May-Grünwald-Giemsa/Pappenheim stain; bone marrow smear: 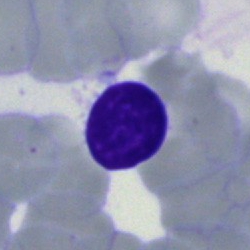Cell type — lymphocyte.